250×250. Bone marrow aspirate smear
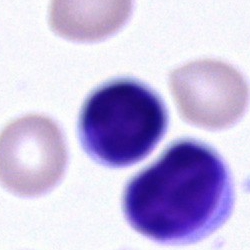 Specimen: bone marrow smear.
Cell: lymphocyte.
Lineage: lymphoid.